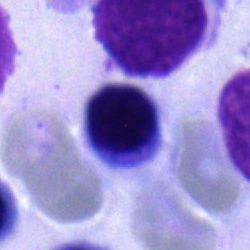
Q: Which cell type is shown here?
A: A lymphocyte.